Bone marrow aspirate smear — 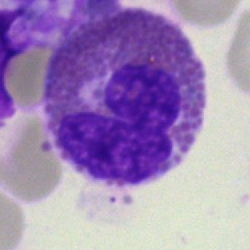 Q: Identify the cell.
A: Eosinophil.